Bone marrow smear.
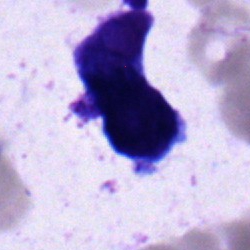

Classification — blast cell.